Bone marrow aspirate smear:
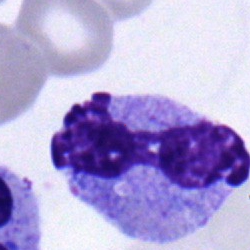

Classification: segmented neutrophil.